Bone marrow aspirate smear: 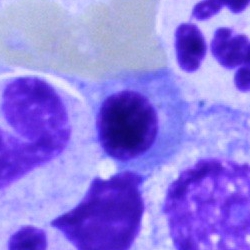

Cell = nucleated red blood cell.